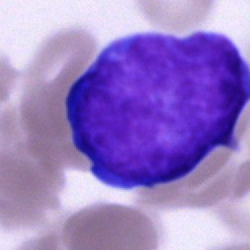
Q: What is the morphological classification of this cell?
A: It is a blast.